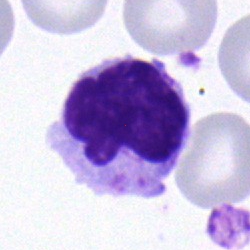

{"cell_type": "lymphocyte", "lineage": "lymphoid"}